Peripheral blood film: 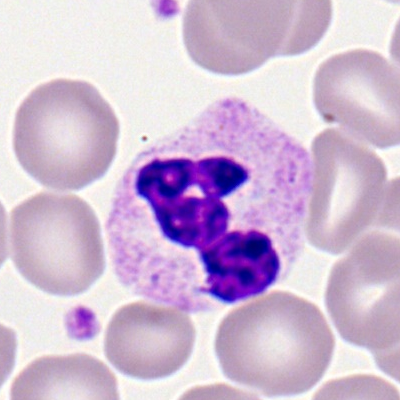

Morphological class: neutrophil (segmented).